Bone marrow smear:
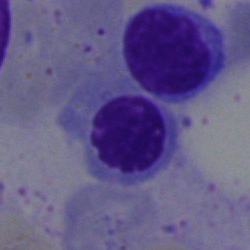 Normoblast.